Image size 250×250 · bone marrow smear
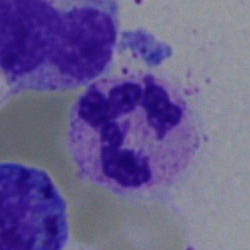Morphology consistent with a polymorphonuclear neutrophil.